Image size 400×400 · Romanowsky-stained · peripheral blood smear: 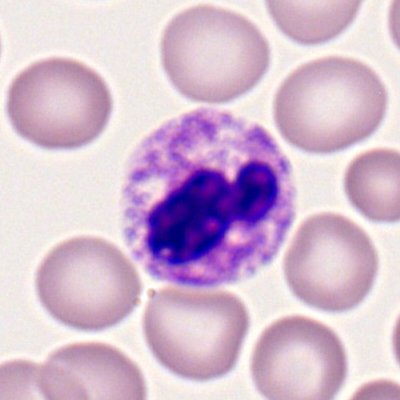Q: What is the morphological classification of this cell?
A: It is a neutrophil (segmented).